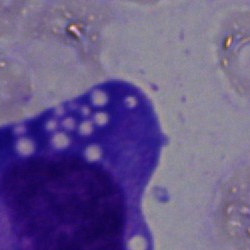

The cell shown is a blast.